250 by 250 pixels. Bone marrow smear — 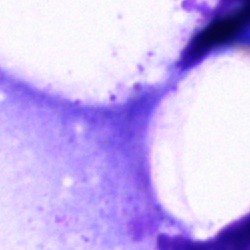
An artifact.